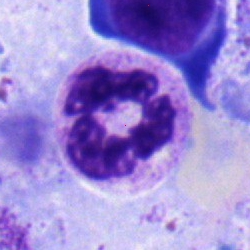

Impression → polymorphonuclear neutrophil.